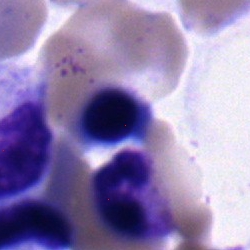

Cell — nucleated red blood cell.